Bone marrow smear:
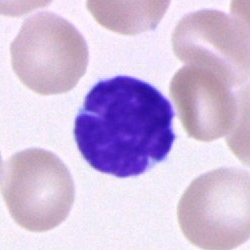
This is a lymphocyte.